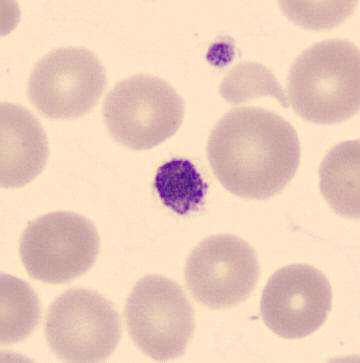
Specimen: peripheral blood film.
Morphological class: thrombocyte.